Bone marrow smear — 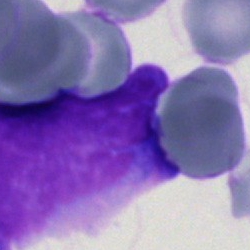Cell = blast cell.